Peripheral blood film.
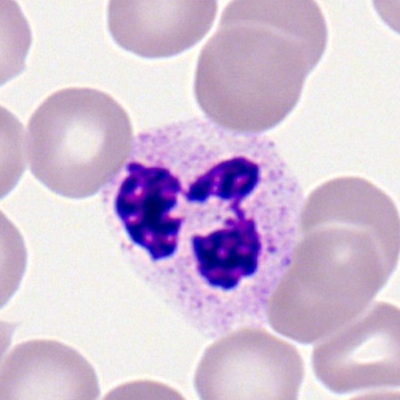 Cell: segmented neutrophil.